Bone marrow aspirate smear: 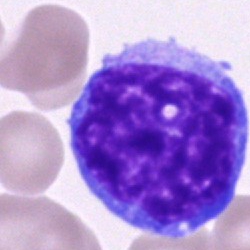 Blast.